Peripheral blood film. 100× oil immersion: 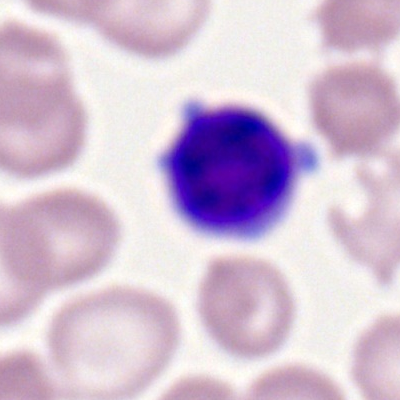 Impression — lymphocyte.